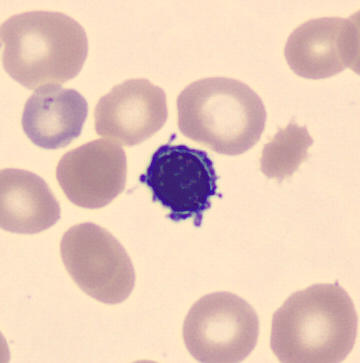
Image: Peripheral blood film.
Q: What cell is this?
A: Erythroblast.